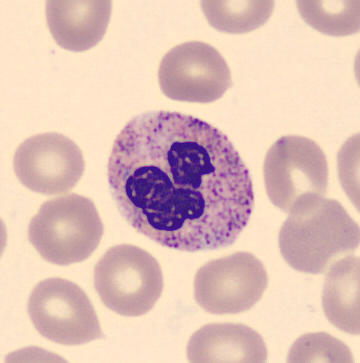
Q: Which cell type is shown here?
A: It is a polymorphonuclear neutrophil.